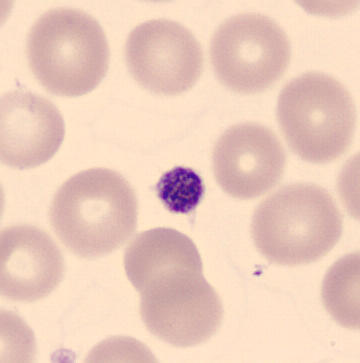
Cell type: platelet (thrombocyte).

Peripheral blood film.